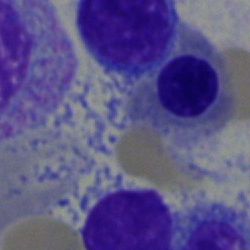

Cell type: erythroblast.